250×250 px · bone marrow smear · cell of interest centered in the field: 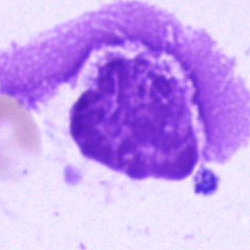
Cell type = artifact.